Bone marrow smear
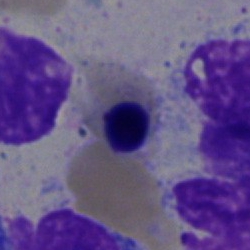

Cell type = nucleated red cell.